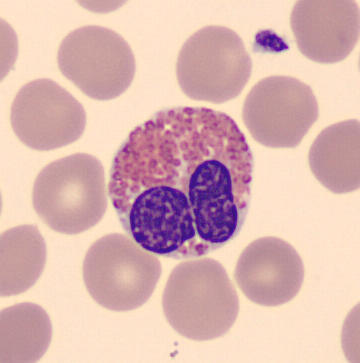
Image: May-Grünwald-Giemsa-stained. Automated cell imaging (CellaVision DM96). Peripheral blood film.

The morphological class is eosinophilic granulocyte.